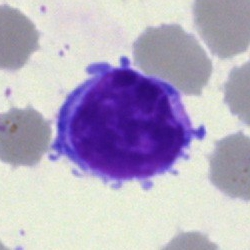Bone marrow aspirate smear, cell at the center — lymphocyte.